Bone marrow smear. Cropped around one cell.
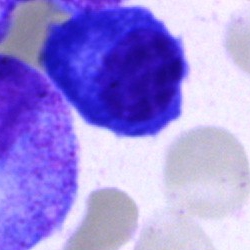Specimen: bone marrow aspirate smear.
Cell type: plasmacyte.
Lineage: lymphoid.